Brightfield, 40× oil-immersion objective · bone marrow aspirate smear
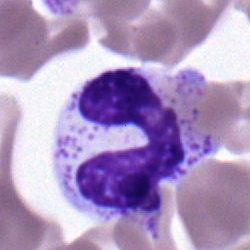
The classification is band-form neutrophil.